Bone marrow aspirate smear. Cell of interest centered in the field: 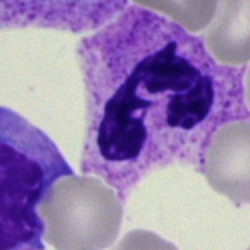This is a neutrophil (segmented).